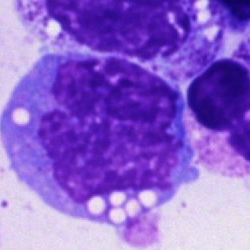This is a monocyte.